Bone marrow smear: 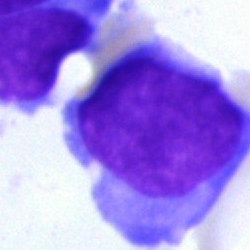 Q: What type of cell is this?
A: It is a blast.